Bone marrow aspirate smear: 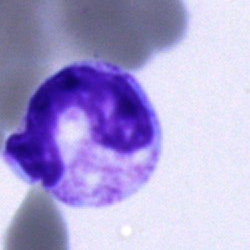Morphology → stab cell.